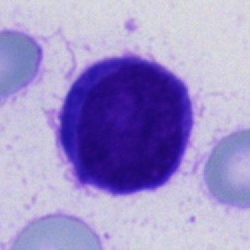
Cell type: unidentifiable cell.